Bone marrow smear: 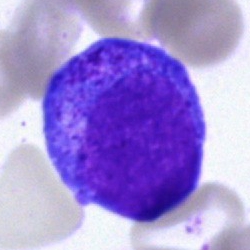 Specimen: bone marrow aspirate smear.
Morphological class: blast.